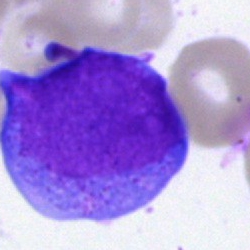
Morphology — blast.